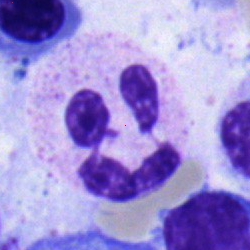The cell shown is a segmented neutrophil.